Bone marrow aspirate smear.
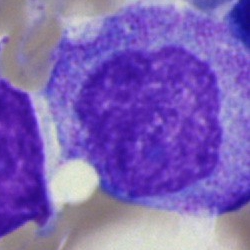 Cell — progranulocyte.